Bone marrow smear
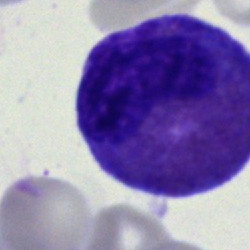

Morphology consistent with an eosinophilic granulocyte.